Bone marrow aspirate smear. Field centered on one cell.
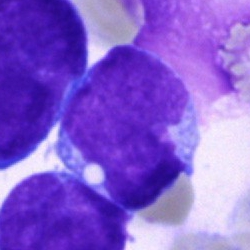 {"cell_type": "blast cell"}